Bone marrow smear:
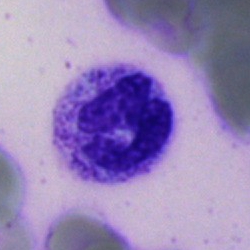

Showing a neutrophil (segmented).